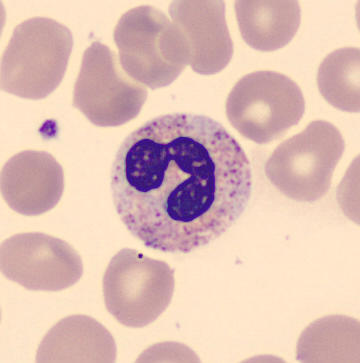

Impression — band neutrophil.